Bone marrow aspirate smear: 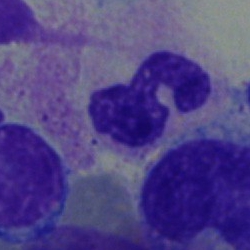
Classification: band neutrophil.